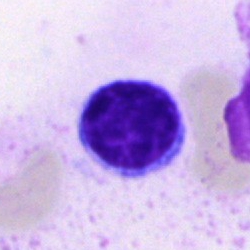 Lymphocyte.